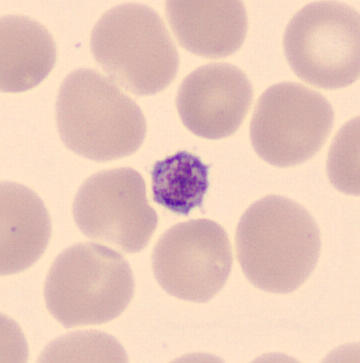

Cell type = platelet (thrombocyte).

Image: Peripheral blood smear; image size 360×363.